Bone marrow aspirate smear: 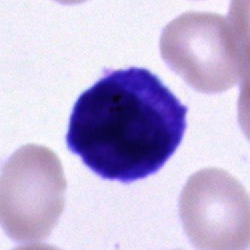 Q: What is the morphological classification of this cell?
A: It is an unidentifiable cell.